250×250 px; bone marrow aspirate smear: 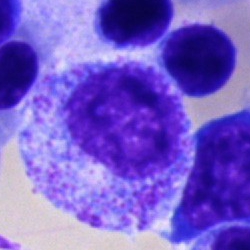 Morphology → promyelocyte.